Bone marrow aspirate smear:
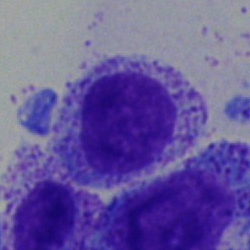
Classification = myelocyte.